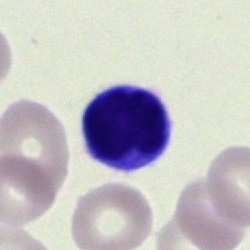
Specimen: bone marrow smear.
Morphological class: lymphocyte.
Lineage: lymphoid.